Peripheral blood film: 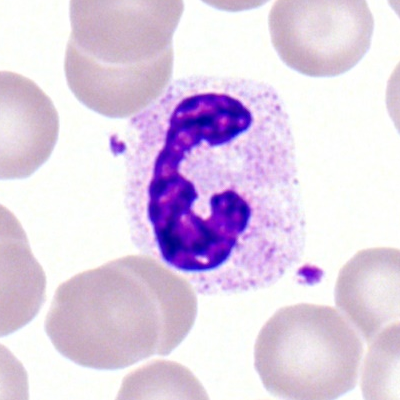Segmented neutrophil.